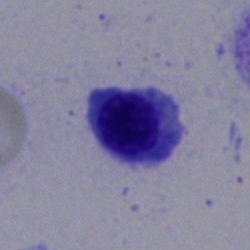 This is an erythroblast.